Bone marrow aspirate smear:
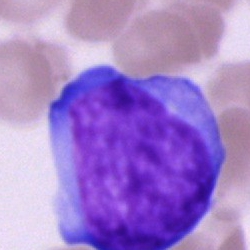
This is a blast.